Bone marrow aspirate smear: 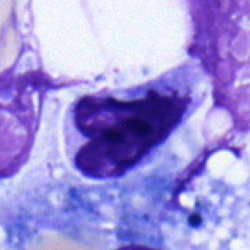

Morphology consistent with a monocyte.